May-Grünwald-Giemsa stain. Bone marrow aspirate smear
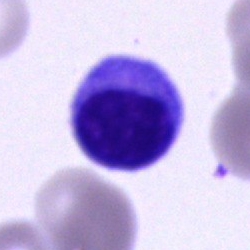 An artifact.